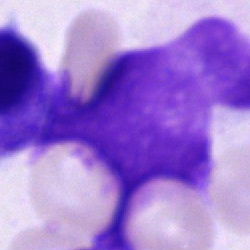Q: What is shown here?
A: It is an artefact.